Bone marrow smear — 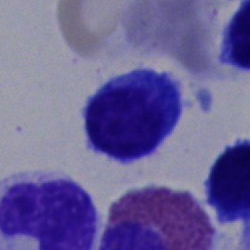Specimen: bone marrow smear.
Cell: lymphocyte.